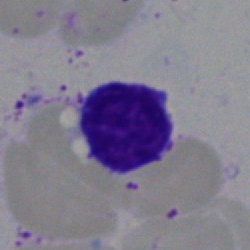Lymphocyte.